Bone marrow smear; single-cell crop — 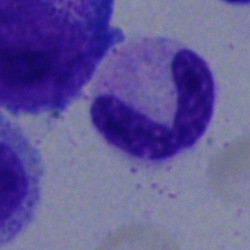Cell at the center identified as a polymorphonuclear neutrophil.